Bone marrow smear.
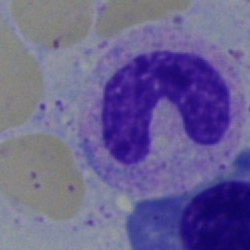
Specimen: bone marrow smear.
Cell type: band-form neutrophil.
Lineage: myeloid.